Bone marrow smear
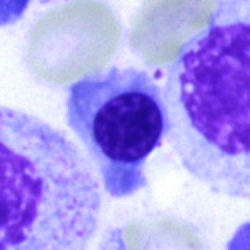
An erythroblast.